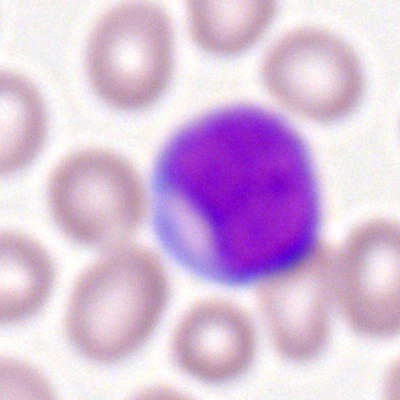Q: Identify the cell.
A: A myeloid blast.